Peripheral blood film.
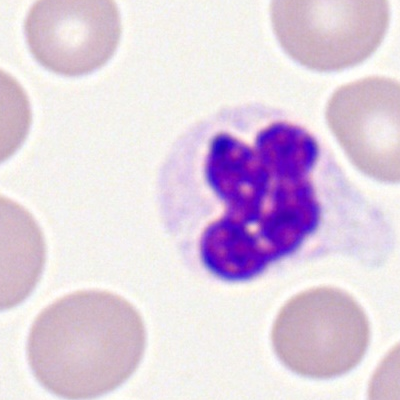

Specimen: peripheral blood film.
Morphological class: polymorphonuclear neutrophil.
Lineage: myeloid.